250 by 250 pixels; bone marrow aspirate smear — 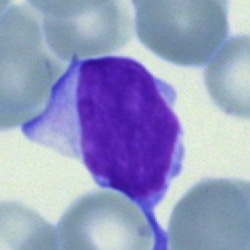 Lymphocyte.